Brightfield microscopy, 40× oil immersion. Bone marrow smear.
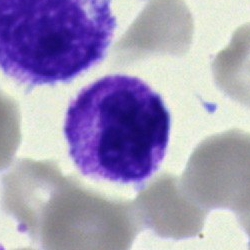

This is a myelocyte.